Bone marrow smear; single-cell crop; 40× oil immersion
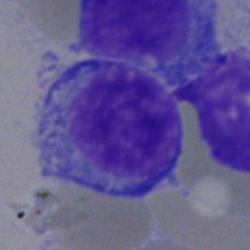 Q: What is shown here?
A: A lymphocyte.